Bone marrow aspirate smear. Cell of interest centered in the field: 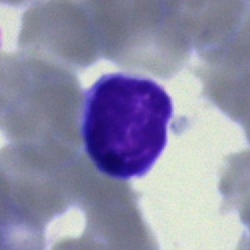 The cell shown is a lymphocyte.